Bone marrow smear.
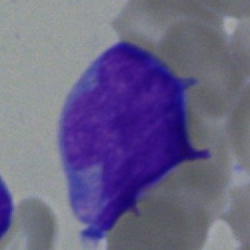 Q: Which cell type is shown here?
A: It is a blast.